Peripheral blood film; 400×400 px
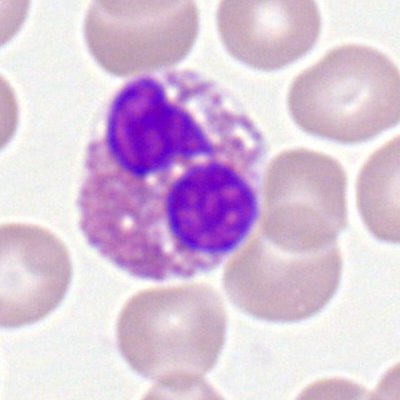Cell type — eosinophil.